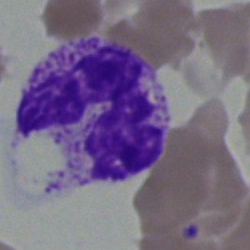

Classification: segmented neutrophil.